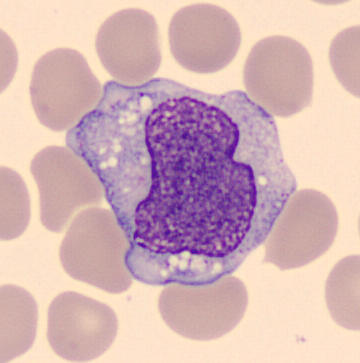 Q: Which cell type is shown here?
A: This is a monocyte.